Bone marrow aspirate smear — 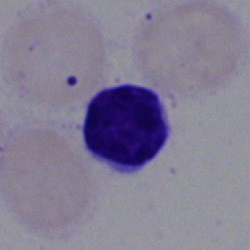 Showing a lymphocyte.